Bone marrow aspirate smear: 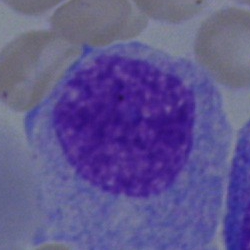

Cell: myelocyte.